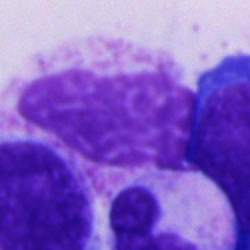
Cell — artefact.